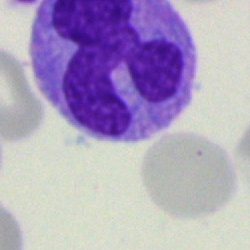
Showing a monocyte.